Bone marrow aspirate smear: 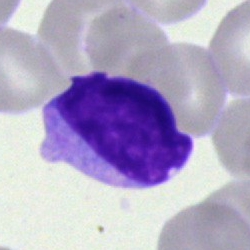Showing a blast cell.